Bone marrow aspirate smear. 250 by 250 pixels — 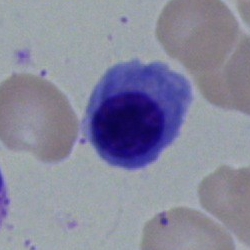{"cell_type": "nucleated red cell"}